250×250 px · bone marrow aspirate smear: 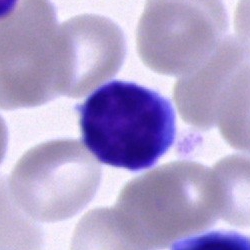
Classification = lymphocyte.